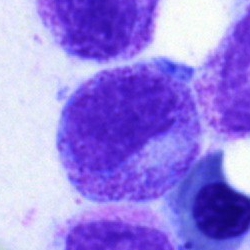
Morphological class — progranulocyte.